Peripheral blood film:
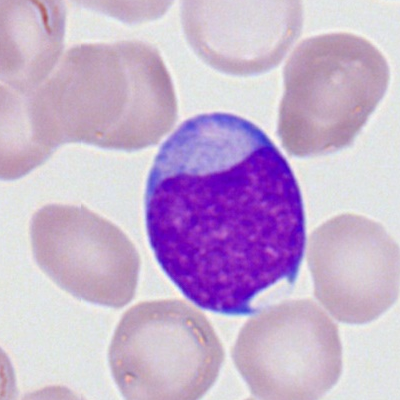
This is a myeloblast.